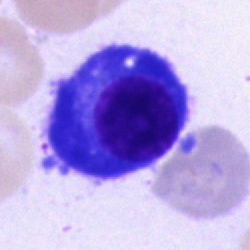Q: Which cell type is shown here?
A: It is a plasma cell.